Bone marrow smear — 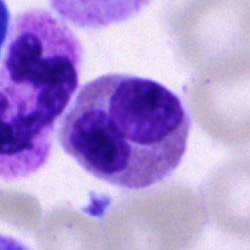

Cell: eosinophil.